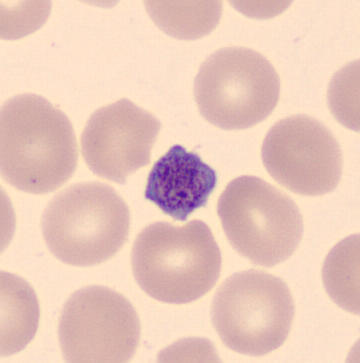

Showing a platelet.